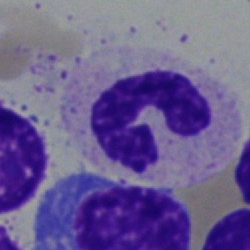Bone marrow smear showing a stab cell.